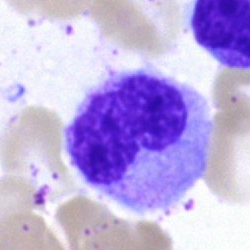

Q: Which cell type is shown here?
A: It is a metamyelocyte.